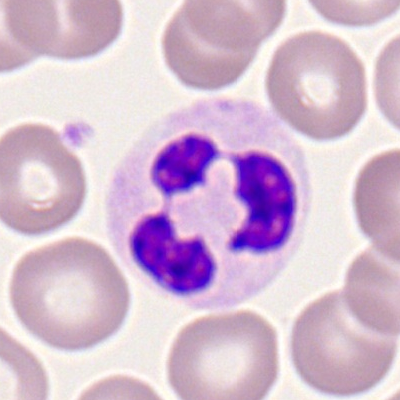
Cell type = neutrophil (segmented).